Peripheral blood film:
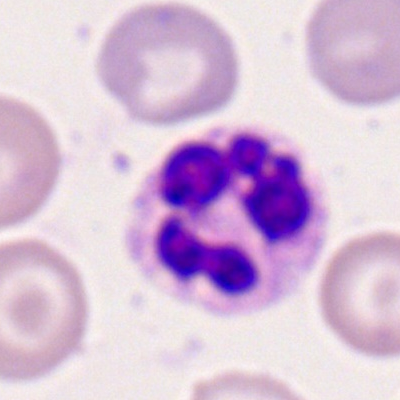The classification is segmented neutrophil.